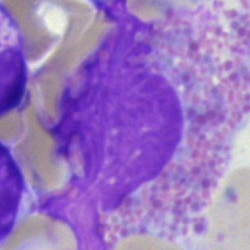Q: What cell is this?
A: This is an eosinophil.